Brightfield, 40× oil-immersion objective; image size 250×250; bone marrow aspirate smear: 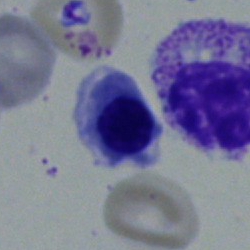 The cell shown is an erythroblast.